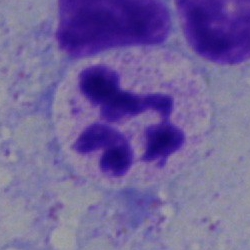

Impression → segmented neutrophil.